Bone marrow aspirate smear. Image size 250×250
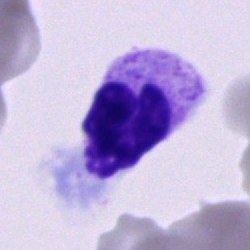Cell at the center identified as a neutrophil (segmented).